Image size 250×250. Bone marrow aspirate smear — 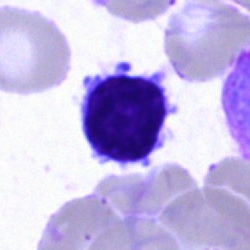 Q: Identify the cell.
A: Lymphocyte.